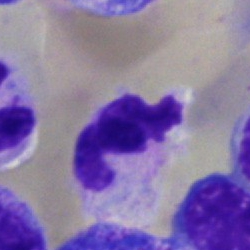

Cell type: neutrophil (segmented).